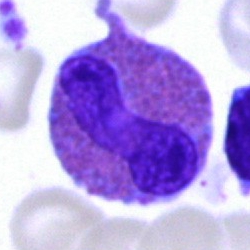
Q: What is shown here?
A: An eosinophil.